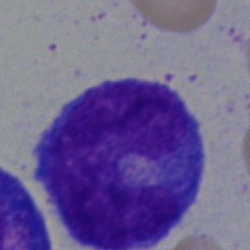
A monocyte.